Romanowsky stain. Peripheral blood film. 400×400 px.
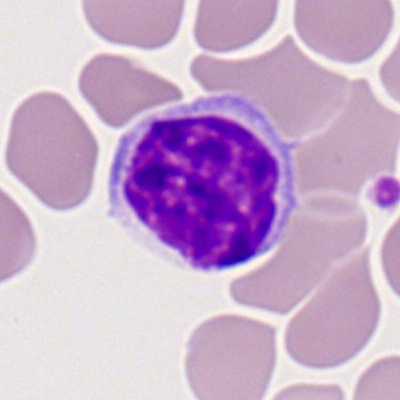 Morphological class — lymphocyte.